Bone marrow aspirate smear
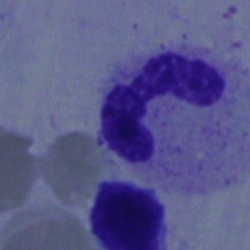 Showing a stab cell.